Single-cell crop. Peripheral blood smear: 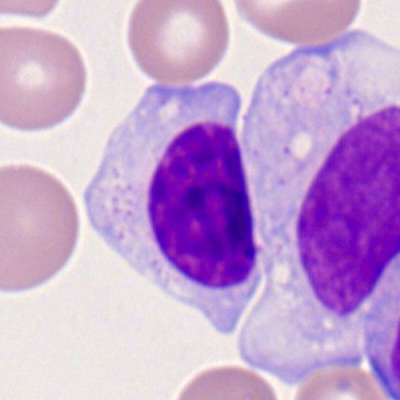
Cell at the center identified as a typical lymphocyte.